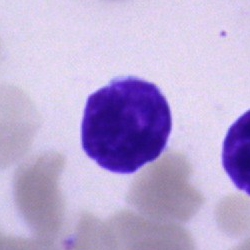 A lymphocyte.